Bone marrow aspirate smear — 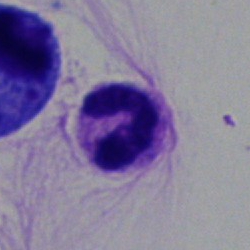 Cell at the center identified as a polymorphonuclear neutrophil.